Peripheral blood smear — 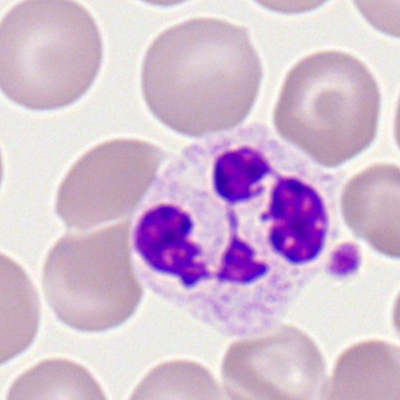Cell type: segmented neutrophil.